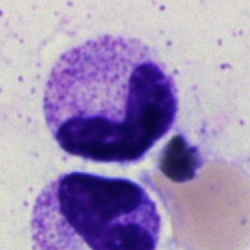 The cell type is stab cell.